Bone marrow smear
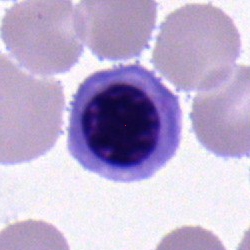

Morphological class = nucleated red cell.